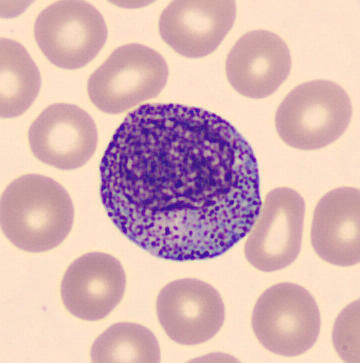

Preparation: Peripheral blood smear.
Cell at the center identified as a progranulocyte.